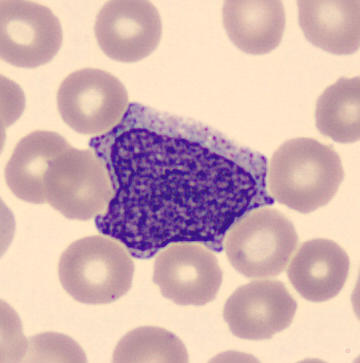 {"cell_type": "myelocyte", "lineage": "myeloid"}
Preparation: Peripheral blood smear · May Grünwald-Giemsa stain.